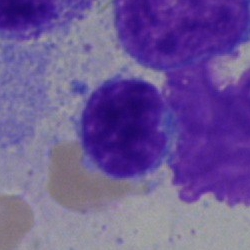

Q: What is the morphological classification of this cell?
A: Lymphocyte.